Pappenheim-stained · field centered on one cell · bone marrow smear
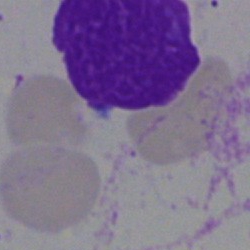
Specimen: bone marrow aspirate smear.
Classification: artefact.